Bone marrow aspirate smear · Pappenheim-stained — 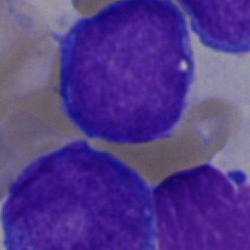 Q: What is shown here?
A: Blast cell.